Bone marrow smear · May-Grünwald-Giemsa/Pappenheim stain — 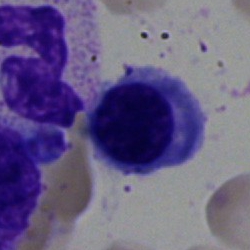Showing a nucleated red blood cell.